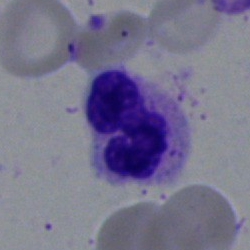

The cell type is segmented neutrophil.